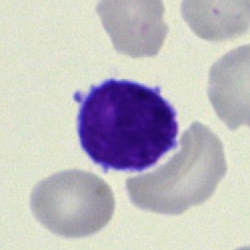

Q: What is shown here?
A: It is a lymphocyte.